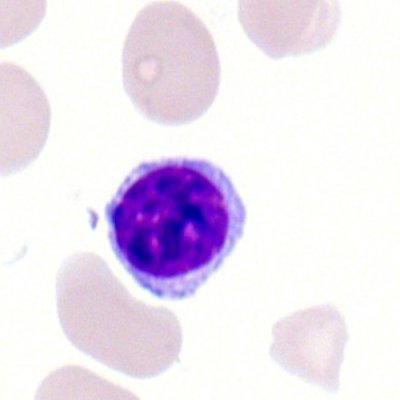 The cell is lymphocyte.